Bone marrow aspirate smear — 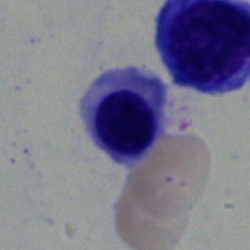 The morphological class is nucleated red cell.